Bone marrow aspirate smear — 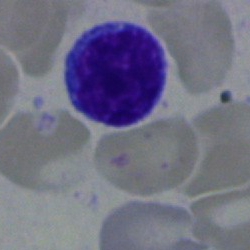
This is a lymphocyte.